Bone marrow aspirate smear:
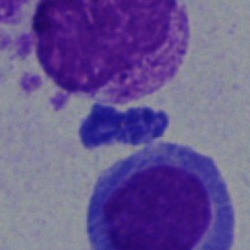A normoblast.